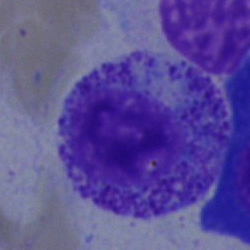
A myelocyte on a bone marrow smear.